Brightfield, 40× oil-immersion objective; bone marrow aspirate smear — 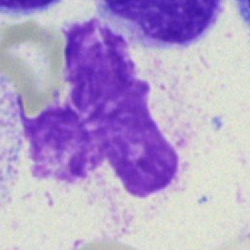

Q: What is shown here?
A: Artefact.